250 by 250 pixels · May-Grünwald-Giemsa stain · bone marrow aspirate smear:
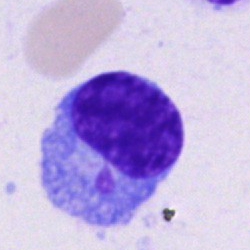 Q: What is the morphological classification of this cell?
A: This is a plasma cell.